Bone marrow smear — 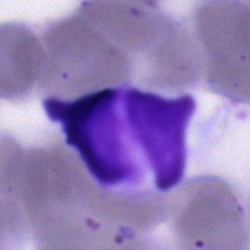

Artefact.